Field centered on one cell; brightfield, 40× oil-immersion objective; bone marrow aspirate smear.
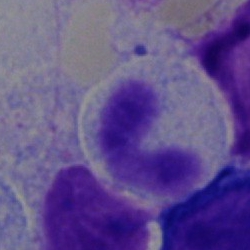
The cell is stab cell.